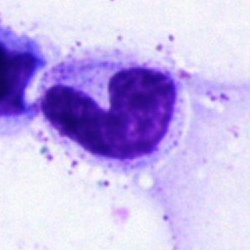

{"cell_type": "band-form neutrophil", "lineage": "myeloid"}